Bone marrow smear · image size 250×250 — 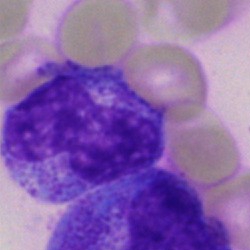
A band neutrophil.